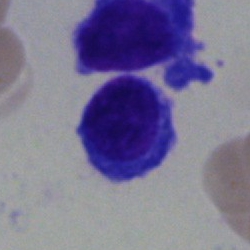

Impression → plasma cell.